Bone marrow smear: 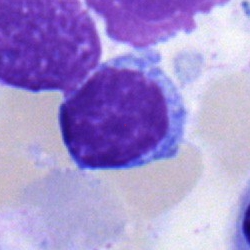

Specimen: bone marrow aspirate smear.
Cell: lymphocyte.
Lineage: lymphoid.